Brightfield microscopy, 40× oil immersion · bone marrow smear.
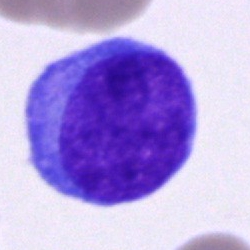Morphology consistent with a blast.